Bone marrow smear · field centered on one cell:
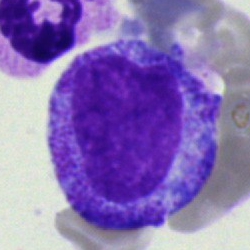Morphology consistent with a myelocyte.